Bone marrow aspirate smear: 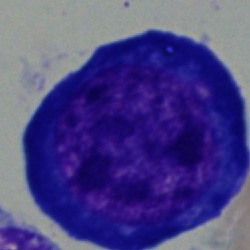 Classification: proerythroblast.